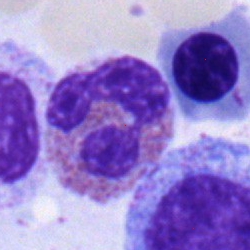Specimen: bone marrow aspirate smear.
Cell: eosinophil.